Peripheral blood smear; 400×400 px:
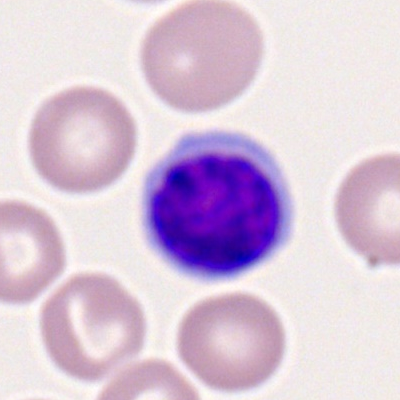

Showing a typical lymphocyte.